Bone marrow smear — 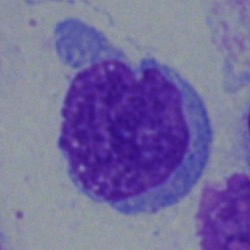

Morphology — blast.